Single-cell crop; 250×250 px; bone marrow smear — 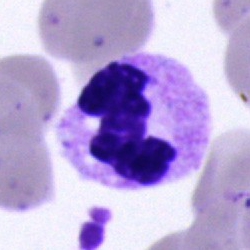
Q: Which cell type is shown here?
A: This is a neutrophil (segmented).